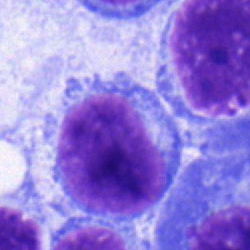 {"cell_type": "lymphocyte", "lineage": "lymphoid"}